May-Grünwald-Giemsa stain. Bone marrow smear.
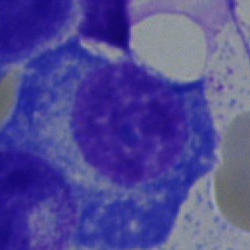
The cell shown is a plasmacyte.